250×250 px · bone marrow smear
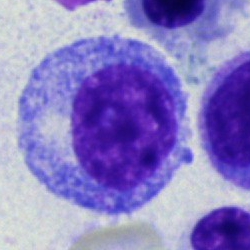

This is a promyelocyte.